Peripheral blood film — 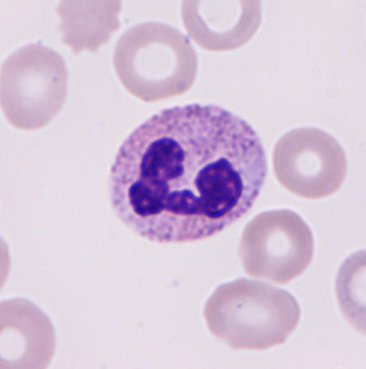
{"cell_type": "neutrophil"}